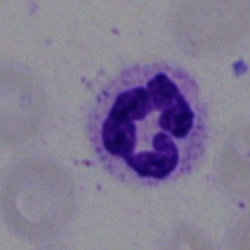
Single-cell crop from a bone marrow smear: polymorphonuclear neutrophil.